Bone marrow aspirate smear:
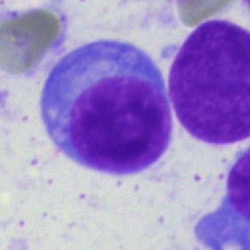
Morphology → plasma cell.